Bone marrow aspirate smear: 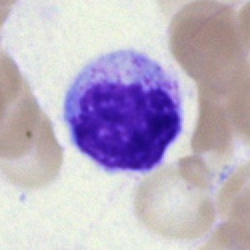

The cell shown is a myelocyte.